Bone marrow aspirate smear.
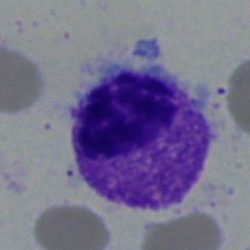

Morphology consistent with a myelocyte.